Bone marrow aspirate smear: 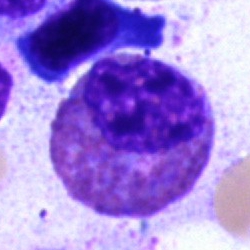

An eosinophilic granulocyte.